Image size 400×400. Peripheral blood smear.
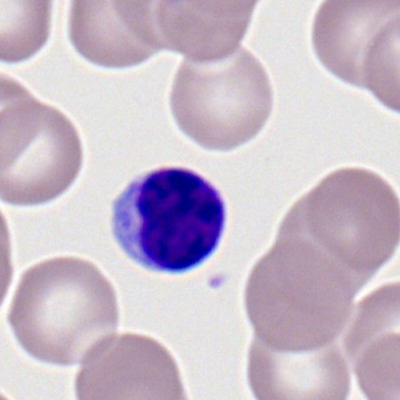Classification: typical lymphocyte.